Bone marrow smear · 250×250 px · MGG-stained:
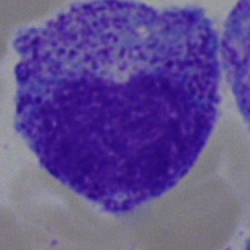The cell is promyelocyte.